Romanowsky-type stain. Peripheral blood smear. Field centered on one cell:
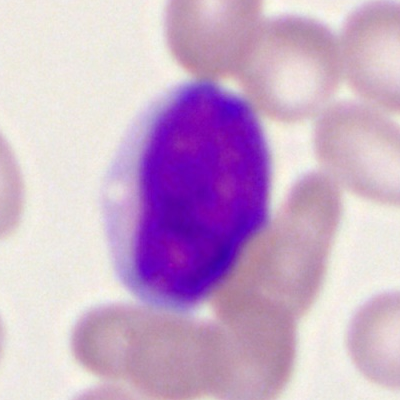
{"cell_type": "myeloblast", "lineage": "myeloid"}